Bone marrow aspirate smear — 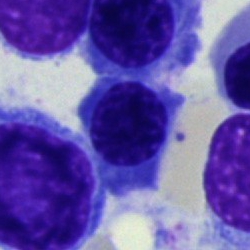

Specimen: bone marrow aspirate smear.
Cell type: erythroblast.
Lineage: erythroid.